Bone marrow smear · brightfield, 40× oil-immersion objective — 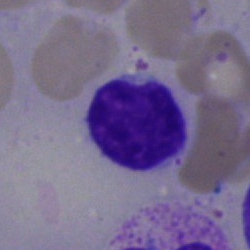

{"cell_type": "lymphocyte"}